Bone marrow smear: 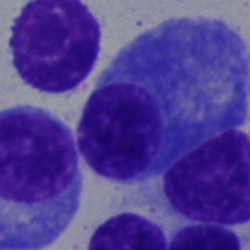Q: What is shown here?
A: It is a plasma cell.